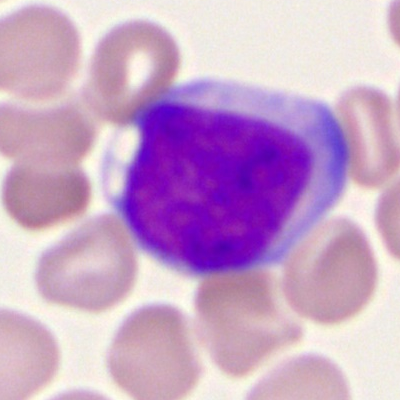

Morphology consistent with a myeloid blast.